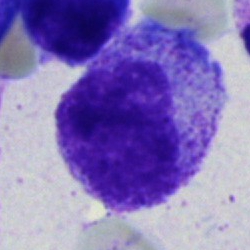Q: What cell is this?
A: Myelocyte.